Brightfield microscopy, 40× oil immersion; bone marrow aspirate smear — 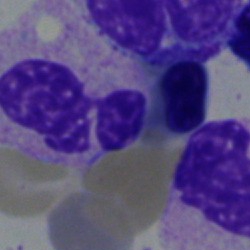

Showing a neutrophil (segmented).